MGG-stained; bone marrow smear
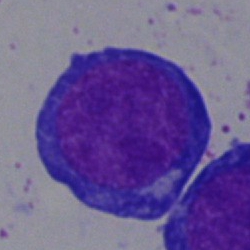 Morphological class: pronormoblast.